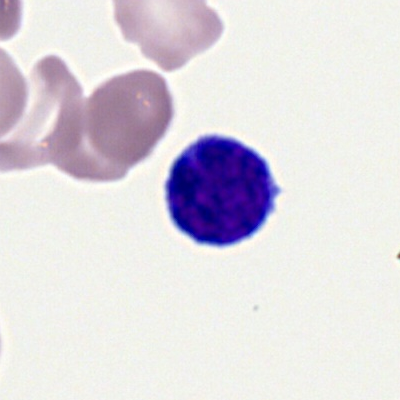 Q: What cell is this?
A: This is a lymphocyte.